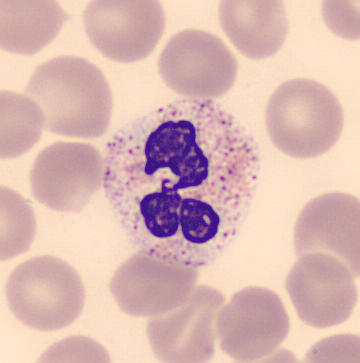Showing a segmented neutrophil.
Preparation: Imaged on a CellaVision DM96 analyser. Peripheral blood smear.